Bone marrow aspirate smear. 40× objective, oil immersion: 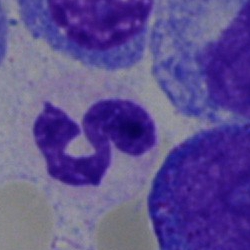

Morphology consistent with a polymorphonuclear neutrophil.